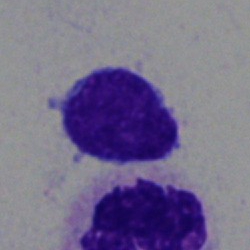Specimen: bone marrow aspirate smear.
Cell type: lymphocyte.